Bone marrow smear — 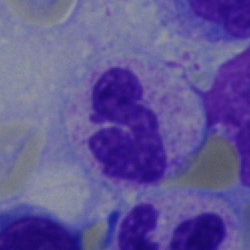

Impression → band-form neutrophil.